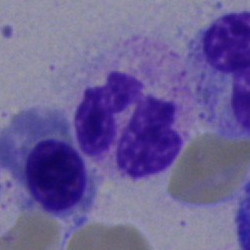
Impression → polymorphonuclear neutrophil.